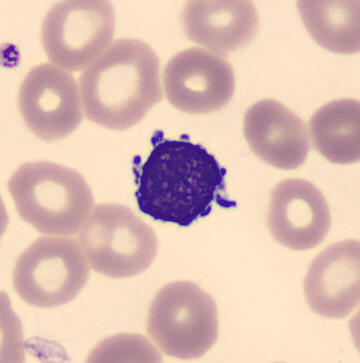

Specimen: peripheral blood smear.
Morphological class: lymphocyte.
Lineage: lymphoid.